Romanowsky stain; peripheral blood smear:
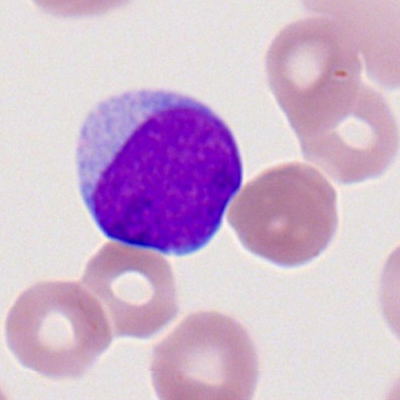

Cell type — myeloblast.